Bone marrow smear — 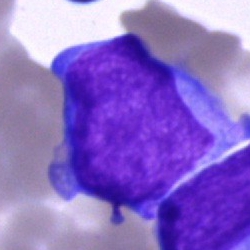

Morphology — blast cell.